Bone marrow aspirate smear — 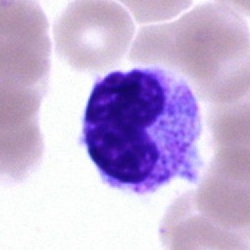

Q: What is the morphological classification of this cell?
A: Metamyelocyte.